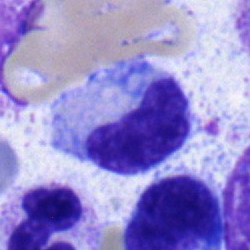

Morphology → metamyelocyte.